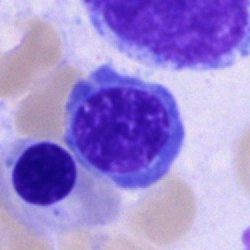Single-cell crop from a bone marrow smear: nucleated red blood cell.